Bone marrow smear · Pappenheim-stained · 40× objective, oil immersion: 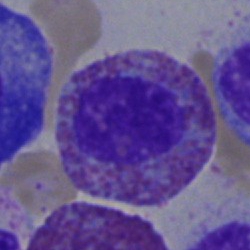Morphology consistent with an eosinophil.